Bone marrow aspirate smear: 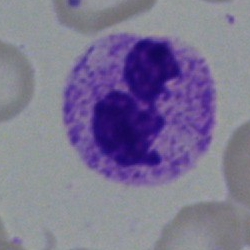

The cell shown is a neutrophil (segmented).